250×250. Bone marrow aspirate smear:
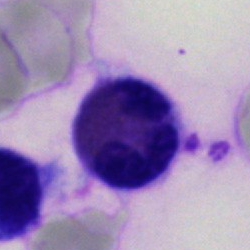
Cell type: eosinophilic granulocyte.